Bone marrow smear · 250 by 250 pixels: 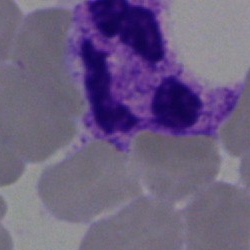 Specimen: bone marrow smear.
Classification: segmented neutrophil.
Lineage: myeloid.